Brightfield, 40× oil-immersion objective; bone marrow aspirate smear
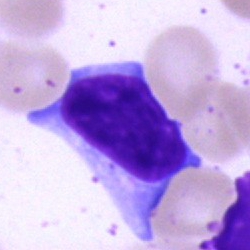Morphology consistent with a lymphocyte.